Image size 250×250 · bone marrow smear.
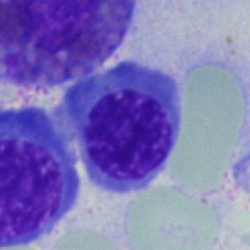

Morphology consistent with an erythroblast.